Pappenheim-stained · bone marrow smear — 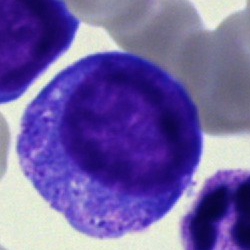 A promyelocyte.